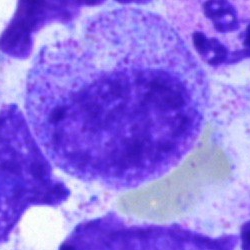 Cell — myelocyte.